Bone marrow smear: 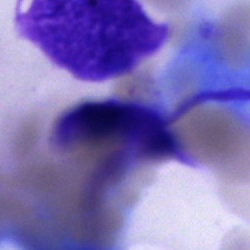
Morphology consistent with an artefact.